Bone marrow smear: 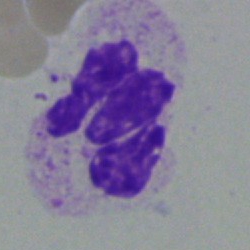 Specimen: bone marrow aspirate smear.
Classification: segmented neutrophil.